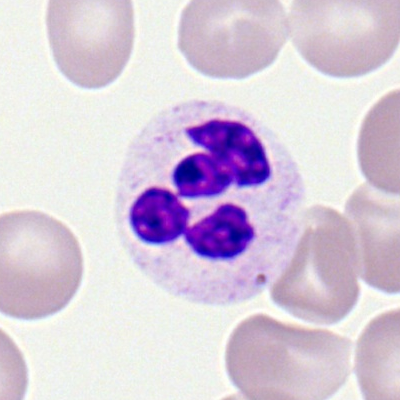
Morphology consistent with a polymorphonuclear neutrophil.